May-Grünwald-Giemsa/Pappenheim stain; 250 by 250 pixels; bone marrow aspirate smear:
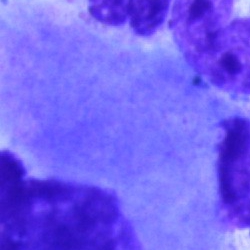Impression — artifact.